Bone marrow smear: 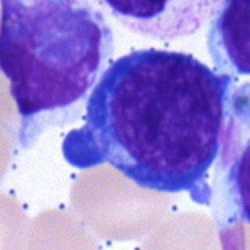

Morphology consistent with a nucleated red cell.